Bone marrow smear: 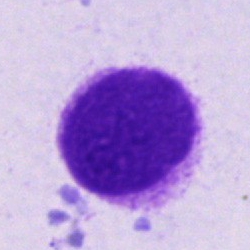
Impression → artefact.